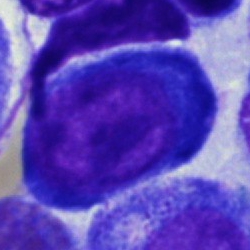
Morphological class: proerythroblast.